May-Grünwald-Giemsa stain; bone marrow aspirate smear.
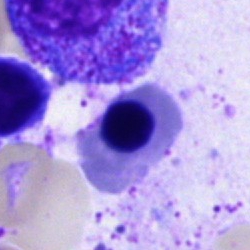
Cell at the center identified as a normoblast.